Bone marrow aspirate smear.
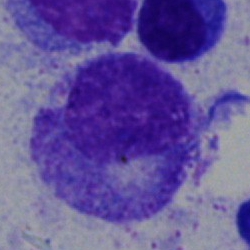
Specimen: bone marrow smear.
Cell: myelocyte.
Lineage: myeloid.